400×400 · Romanowsky stain · peripheral blood smear
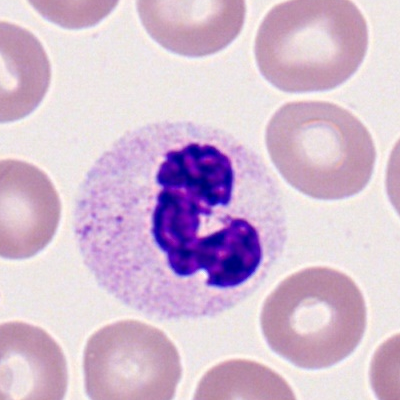
Showing a segmented neutrophil.